Peripheral blood smear
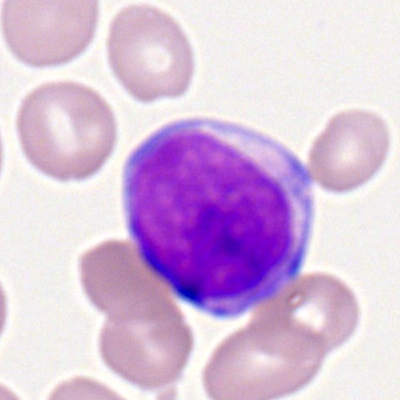
The cell is myeloid blast.